Bone marrow smear: 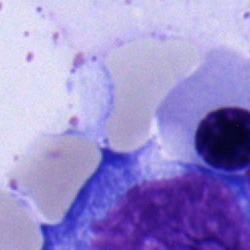 {"cell_type": "erythroblast"}